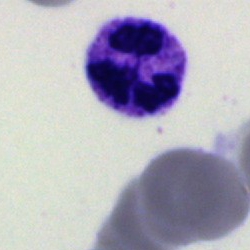This is a neutrophil (segmented).